Bone marrow smear; field centered on one cell
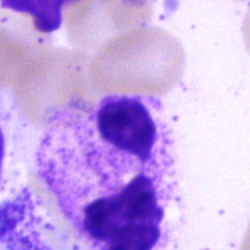A neutrophil (segmented).